Bone marrow aspirate smear; Pappenheim-stained: 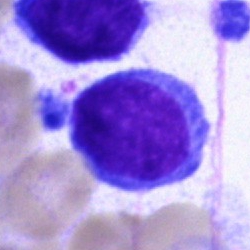 Classification: lymphocyte.